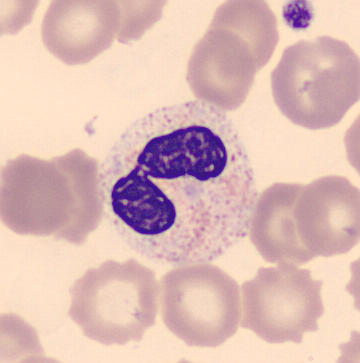

Impression — neutrophil (segmented). Acquisition: Peripheral blood smear; field centered on one cell.